Field centered on one cell; bone marrow aspirate smear
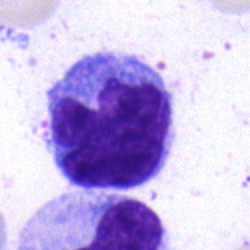

Q: What is the morphological classification of this cell?
A: A monocyte.